Bone marrow aspirate smear: 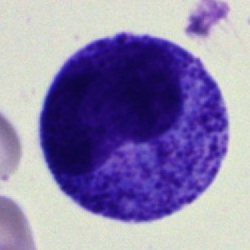
Classification: promyelocyte.